Bone marrow aspirate smear.
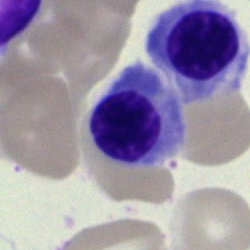A nucleated red blood cell.